Peripheral blood film: 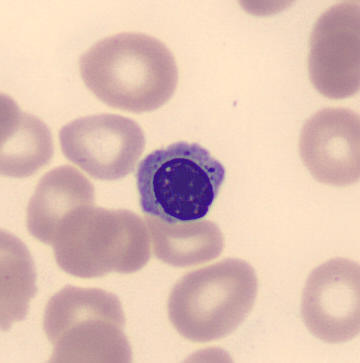This is a nucleated red blood cell.